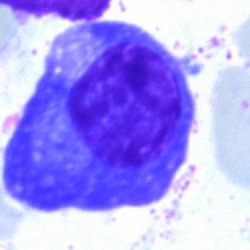
Specimen: bone marrow aspirate smear.
Classification: plasmacyte.
Lineage: lymphoid.